Peripheral blood smear: 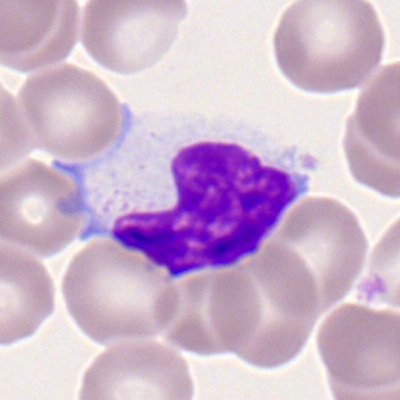Q: What is the morphological classification of this cell?
A: It is a lymphocyte.